Bone marrow smear:
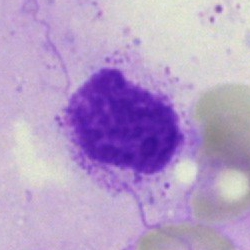Cell type: artefact.